Bone marrow smear · brightfield microscopy, 40× oil immersion
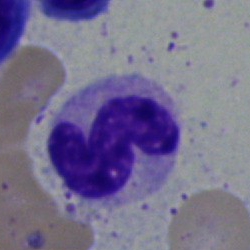

{"cell_type": "band neutrophil"}